Bone marrow aspirate smear:
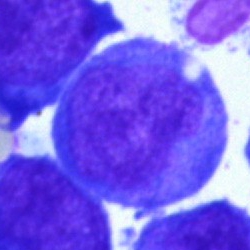
Q: What is shown here?
A: A blast.